Bone marrow smear — 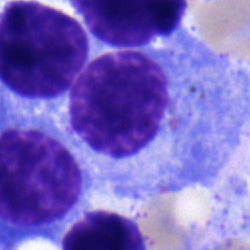 Q: Which cell type is shown here?
A: A plasma cell.